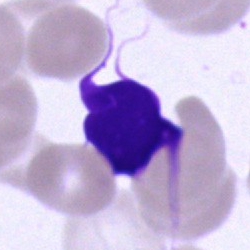
Showing an artifact.